Bone marrow smear.
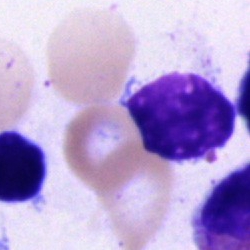

Morphology consistent with a lymphocyte.